Peripheral blood smear.
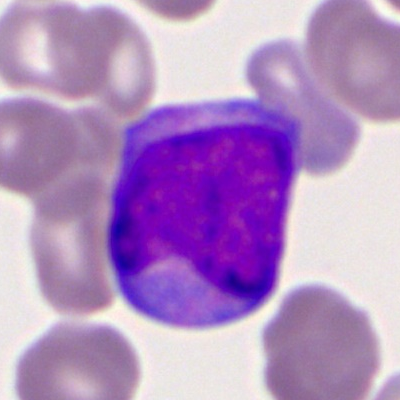

Specimen: peripheral blood film.
Classification: myeloblast.